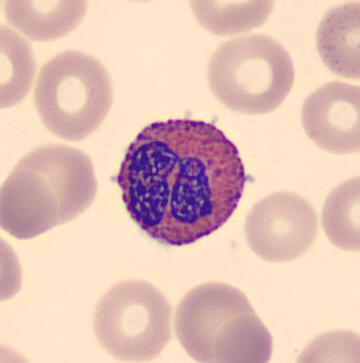Morphology — eosinophil.